Bone marrow aspirate smear — 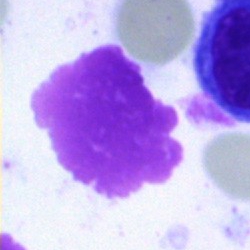Q: What is shown here?
A: It is an artefact.